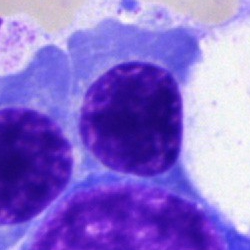

The cell is normoblast.